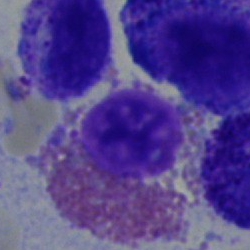Morphology → eosinophilic granulocyte.